Bone marrow smear; 250 by 250 pixels:
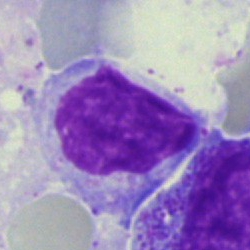Specimen: bone marrow aspirate smear.
Cell: lymphocyte.
Lineage: lymphoid.